Bone marrow smear
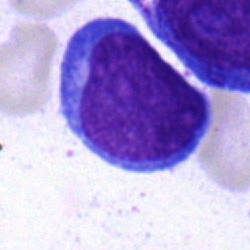 Q: Identify the cell.
A: Blast.